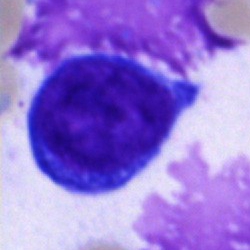

Impression → pronormoblast.